Romanowsky stain; 100× oil immersion; peripheral blood smear.
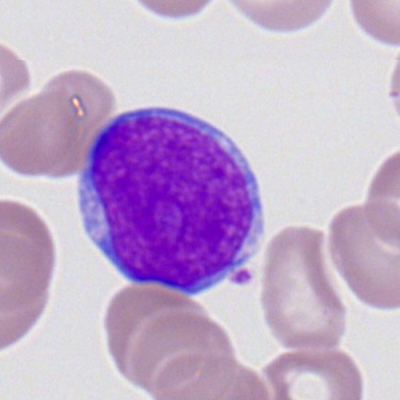 Morphology → myeloid blast.